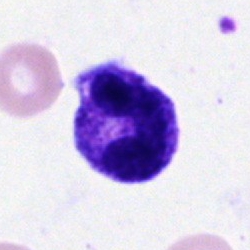Q: What type of cell is this?
A: It is a polymorphonuclear neutrophil.